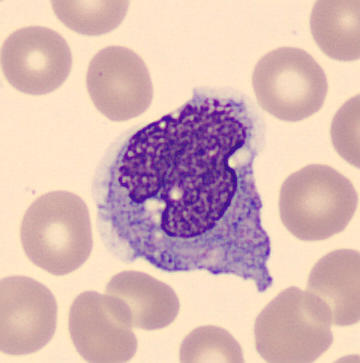

Cell type = monocyte.